Bone marrow smear:
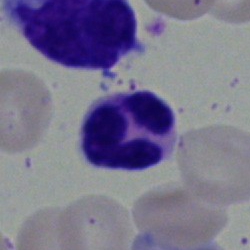
Cell type — segmented neutrophil.